Bone marrow aspirate smear — 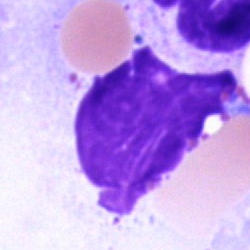

Morphology consistent with an artifact.